Bone marrow smear. 40× oil immersion
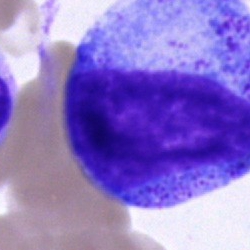
Morphological class: promyelocyte.